Bone marrow aspirate smear:
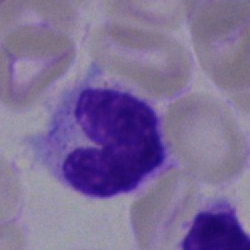

Q: What is shown here?
A: It is an artefact.